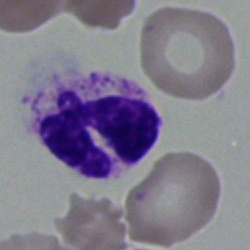 Morphology — segmented neutrophil.